Bone marrow aspirate smear:
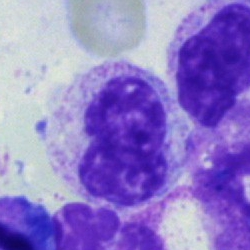Morphology — metamyelocyte.